250×250. Bone marrow aspirate smear — 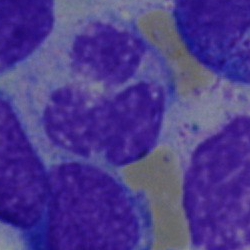Morphology — monocyte.